Bone marrow aspirate smear. May-Grünwald-Giemsa stain. 250×250
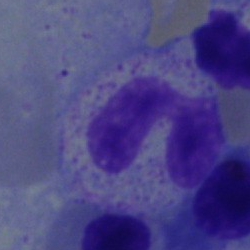
The cell shown is a neutrophil (band).